Brightfield microscopy, 40× oil immersion; single-cell crop; bone marrow smear: 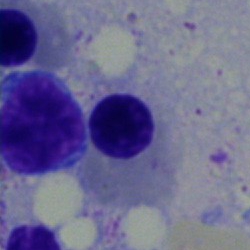
An erythroblast.